Peripheral blood film — 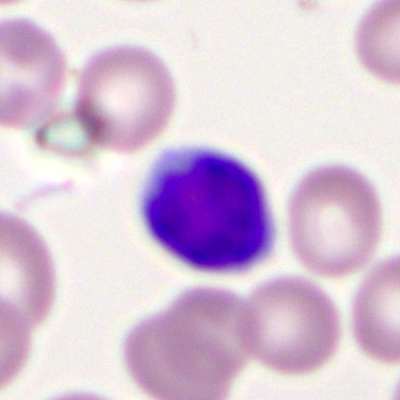Morphology → typical lymphocyte.